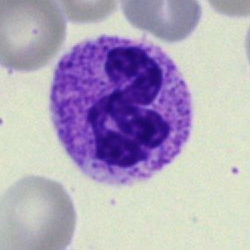
{"cell_type": "neutrophil (segmented)"}